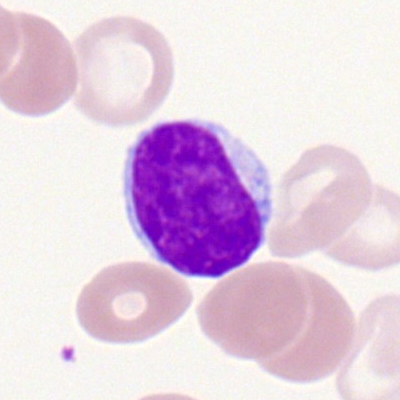Cell type — lymphocyte.